Bone marrow smear — 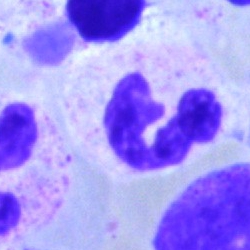
Specimen: bone marrow smear.
Cell type: neutrophil (segmented).